Bone marrow aspirate smear — 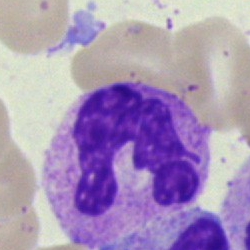

Q: What is the morphological classification of this cell?
A: A polymorphonuclear neutrophil.